Peripheral blood film · Romanowsky stain — 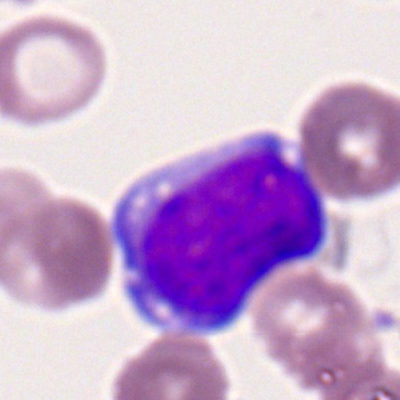Classification: myeloid blast.